May-Grünwald-Giemsa stain. Bone marrow smear. Cell of interest centered in the field
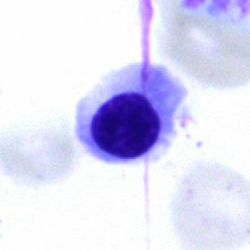 Q: Which cell type is shown here?
A: This is a nucleated red cell.